Bone marrow smear · May-Grünwald-Giemsa stain · brightfield microscopy, 40× oil immersion: 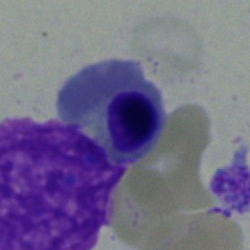
An erythroblast.